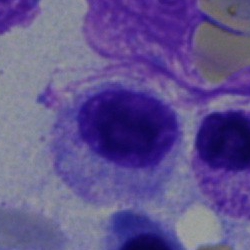

Impression — myelocyte.